Bone marrow aspirate smear
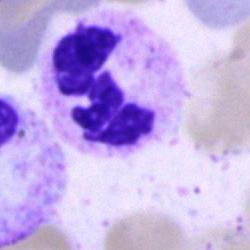 The cell is segmented neutrophil.